40× oil immersion · bone marrow smear
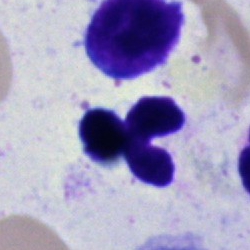

{"cell_type": "artifact"}